Bone marrow aspirate smear
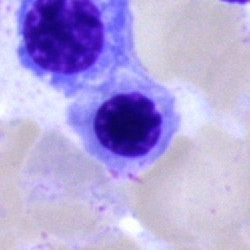
Classification: nucleated red blood cell.